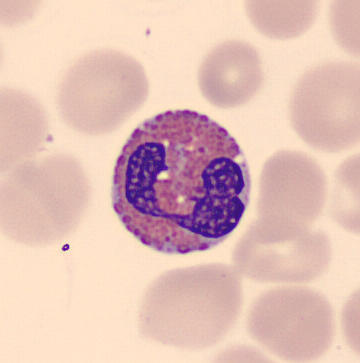 Eosinophil.

Peripheral blood smear.